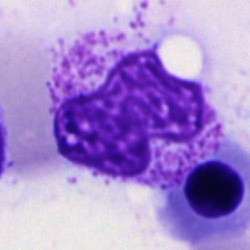 Morphology → erythroblast.